Peripheral blood smear.
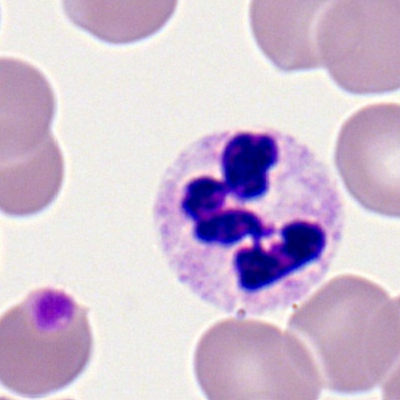
Specimen: peripheral blood film.
Cell: neutrophil (segmented).